MGG-stained; bone marrow aspirate smear — 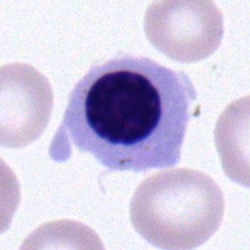
Cell at the center identified as a normoblast.